Bone marrow aspirate smear: 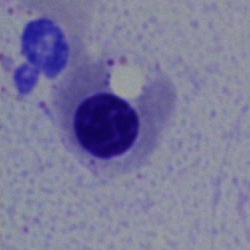Morphology consistent with a normoblast.